Bone marrow aspirate smear. Image size 250×250. Cropped around one cell
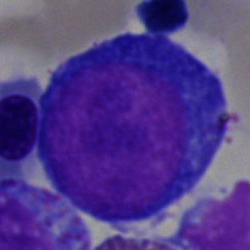The morphological class is proerythroblast.